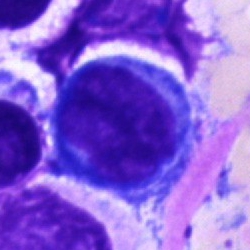Classification: blast.